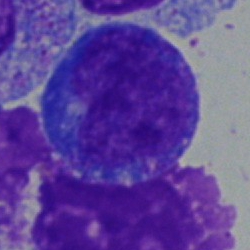
The cell type is blast cell.